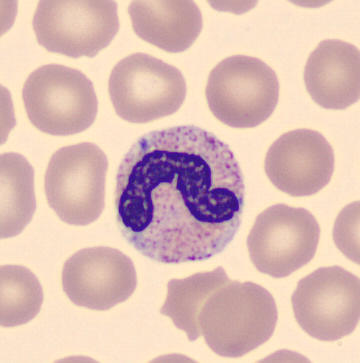Impression — band-form neutrophil.